Bone marrow smear: 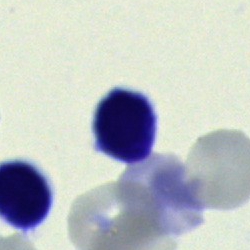Showing a lymphocyte.